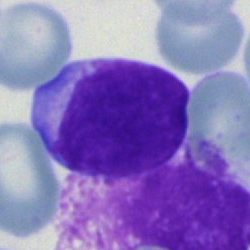

{"cell_type": "lymphocyte"}